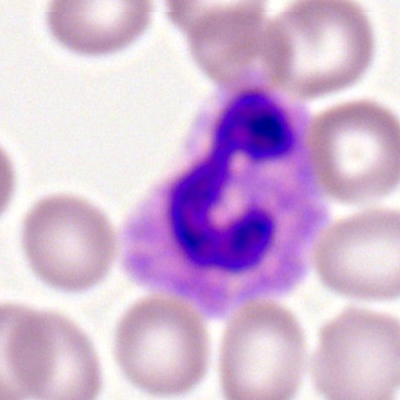Classification = segmented neutrophil.